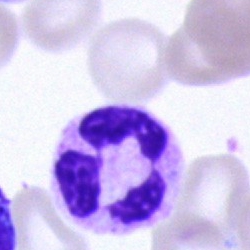
The cell shown is a polymorphonuclear neutrophil.